Single-cell crop; bone marrow aspirate smear — 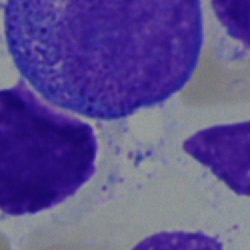Classification — progranulocyte.